Bone marrow aspirate smear
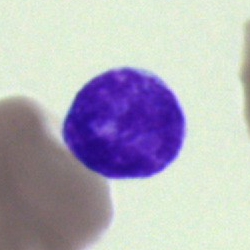
Morphology consistent with a lymphocyte.